Bone marrow smear.
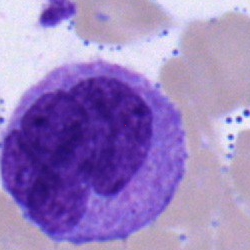
Morphology → monocyte.